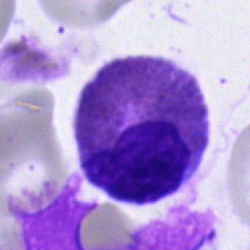
Classification = eosinophil.